Bone marrow smear — 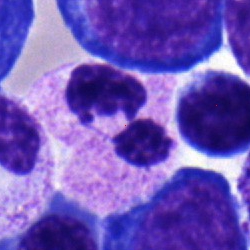 Morphology → myelocyte.